Bone marrow aspirate smear.
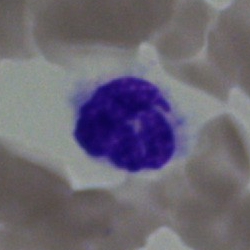

The cell shown is a neutrophil (segmented).